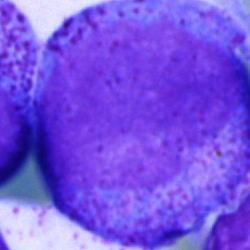 Q: What is the morphological classification of this cell?
A: A promyelocyte.